Peripheral blood film; Romanowsky-stained.
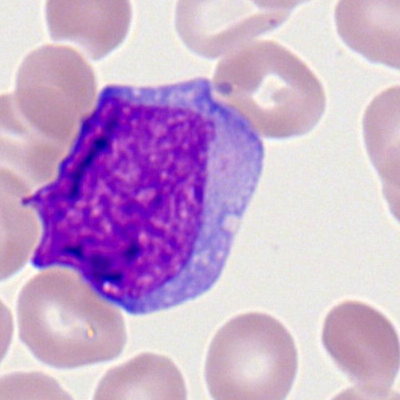 The cell shown is a myeloblast.